Bone marrow aspirate smear; brightfield, 40× oil-immersion objective:
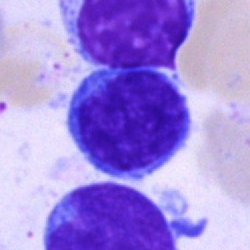

Q: What type of cell is this?
A: This is a lymphocyte.